40× objective, oil immersion. Bone marrow smear.
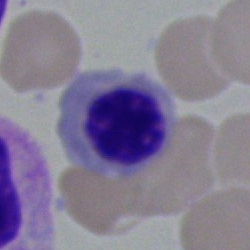The classification is erythroblast.